Bone marrow aspirate smear — 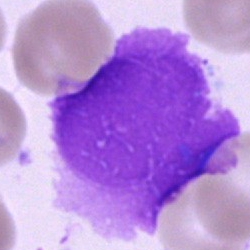

Artifact.